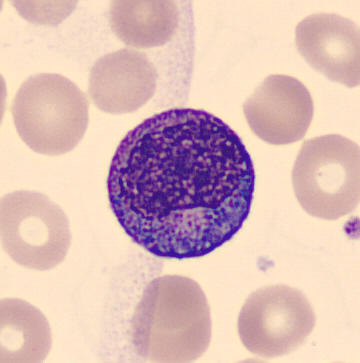
Peripheral blood smear.

Promyelocyte.